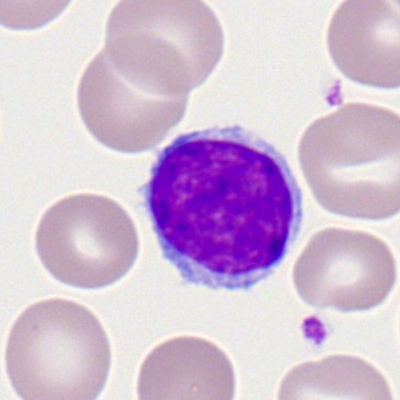

Cell type = typical lymphocyte.